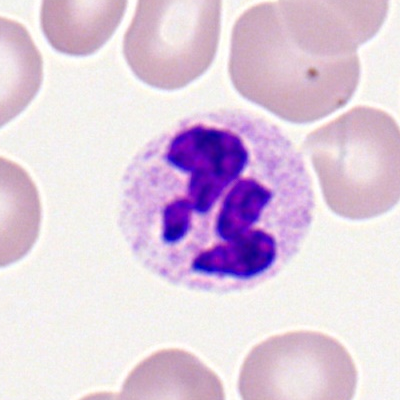Morphology consistent with a neutrophil (segmented).